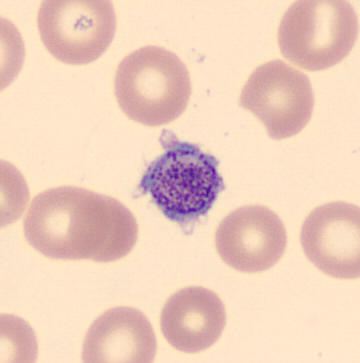

Q: What is this?
A: It is a platelet.

Acquisition: Automated cell imaging (CellaVision DM96); peripheral blood smear.